Bone marrow aspirate smear.
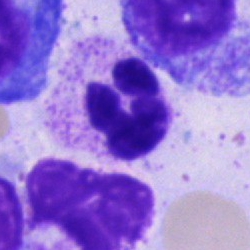Classification = polymorphonuclear neutrophil.